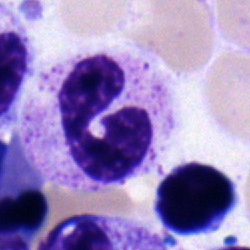
Q: What cell is this?
A: Band-form neutrophil.